Peripheral blood film:
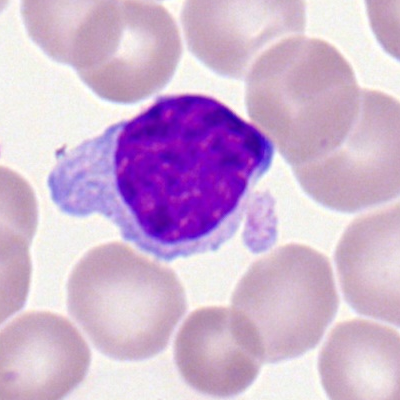Cell at the center identified as a typical lymphocyte.